250×250. Bone marrow smear. Cropped around one cell — 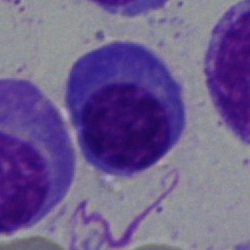Showing a plasma cell.